Bone marrow aspirate smear; 40× oil immersion: 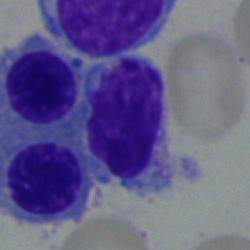
Q: What is the morphological classification of this cell?
A: It is an erythroblast.